Bone marrow smear.
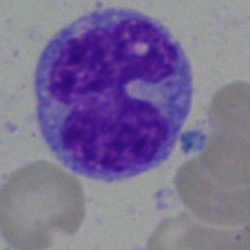

Classification — blast.